40× objective, oil immersion; bone marrow aspirate smear; 250 by 250 pixels: 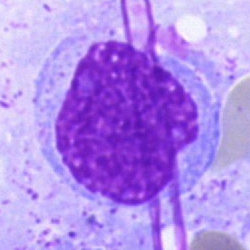

Cell at the center identified as a monocyte.